Bone marrow smear — 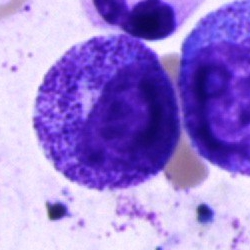Q: Identify the cell.
A: It is a progranulocyte.